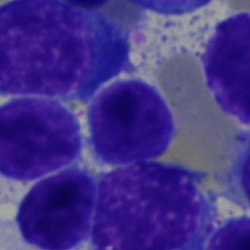 Cell type = lymphocyte.